Bone marrow aspirate smear. Cropped around one cell
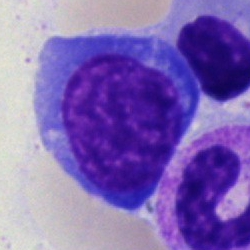 Q: What is shown here?
A: A nucleated red cell.